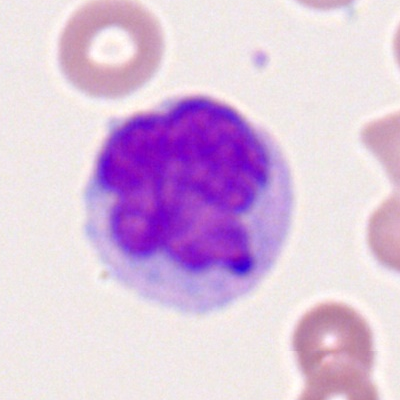

The cell is monocyte.